Pappenheim-stained. Bone marrow aspirate smear. Field centered on one cell
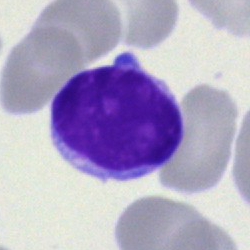

The cell is lymphocyte.